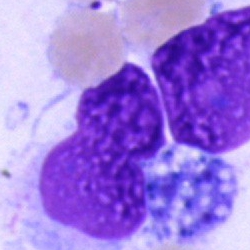 Artifact.